Image size 250×250; bone marrow aspirate smear; brightfield microscopy, 40× oil immersion.
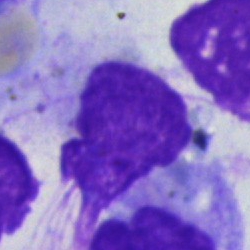
Cell at the center identified as an artifact.